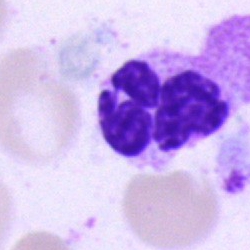

Cell = segmented neutrophil.